Bone marrow aspirate smear: 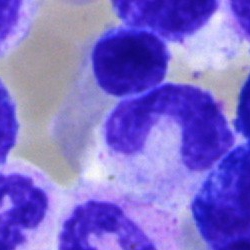Cell type = stab cell.